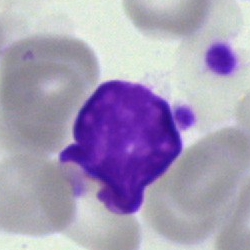
An artifact.